Peripheral blood smear: 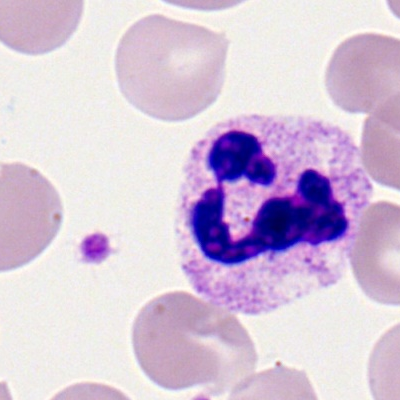

Cell at the center identified as a segmented neutrophil.